MGG-stained. Bone marrow smear — 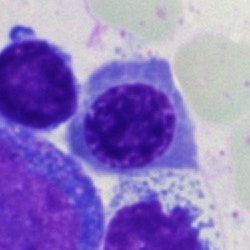
Q: Identify the cell.
A: It is a normoblast.